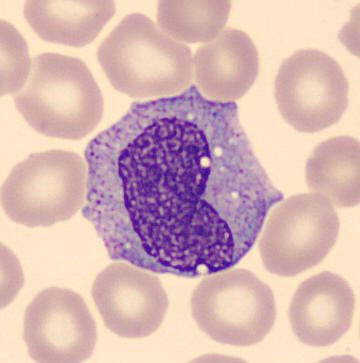
Q: What is the morphological classification of this cell?
A: A monocyte.

Peripheral blood film.